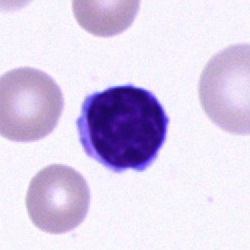 Single-cell crop from a bone marrow smear: lymphocyte.